Bone marrow aspirate smear — 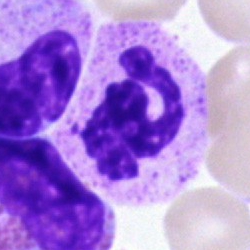 Q: What cell is this?
A: It is a segmented neutrophil.